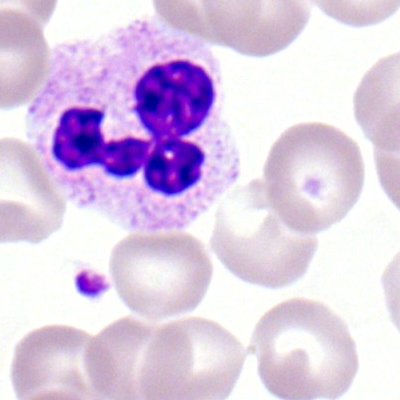

Morphological class = polymorphonuclear neutrophil.